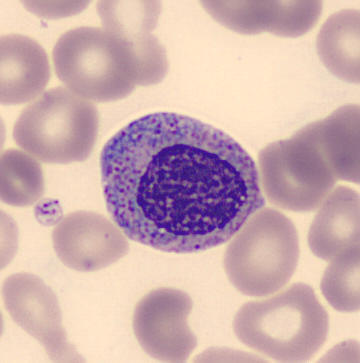

Acquisition: MGG stain; peripheral blood film.
Classification: myelocyte.